Bone marrow smear. Brightfield, 40× oil-immersion objective. Field centered on one cell
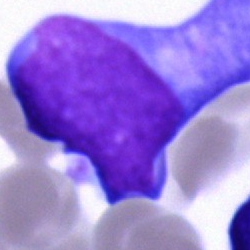 The cell shown is a blast.